Bone marrow smear — 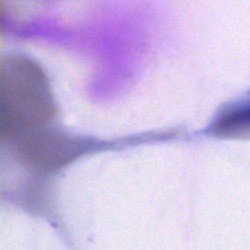

Morphological class: artefact.